Bone marrow aspirate smear; 250×250 px
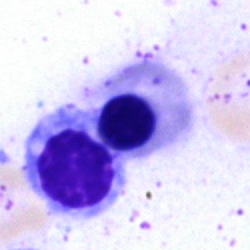
This is a nucleated red cell.